Bone marrow aspirate smear; May-Grünwald-Giemsa/Pappenheim stain.
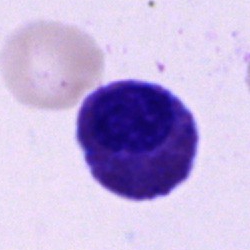

Eosinophilic granulocyte.